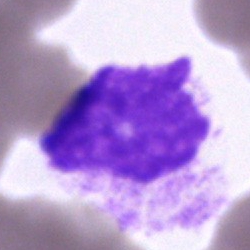 Q: Which cell type is shown here?
A: An unidentifiable cell.